May-Grünwald-Giemsa/Pappenheim stain; bone marrow smear.
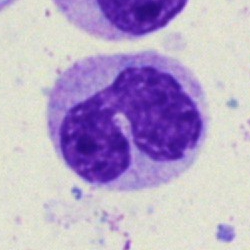
Morphology consistent with a band neutrophil.